Single-cell crop. Bone marrow smear: 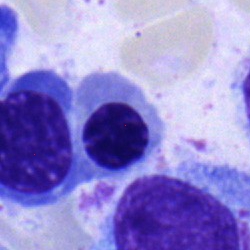Q: What cell is this?
A: It is an erythroblast.